Romanowsky stain · peripheral blood smear · single-cell crop:
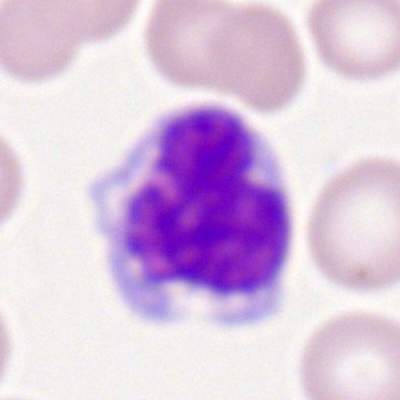 Morphological class: monocyte.